Image size 250×250 · bone marrow aspirate smear
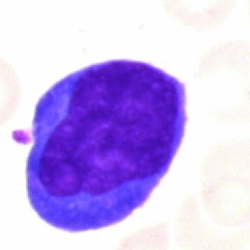

Q: What cell is this?
A: It is a lymphocyte (immature).